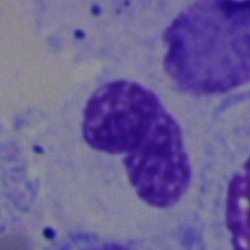
{"cell_type": "neutrophil (band)", "lineage": "myeloid"}